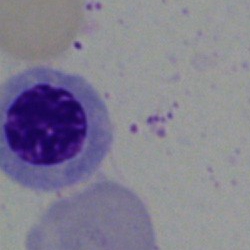Cell at the center identified as a normoblast.